Romanowsky-type stain; peripheral blood smear.
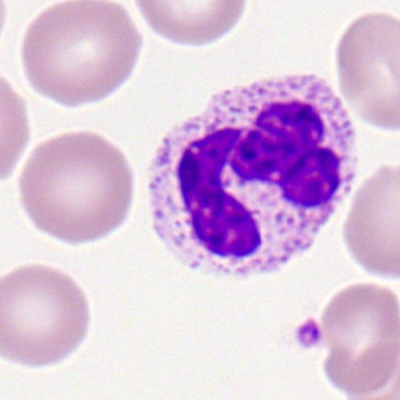

Cell = polymorphonuclear neutrophil.